Bone marrow smear
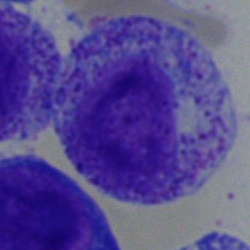

Cell type — myelocyte.